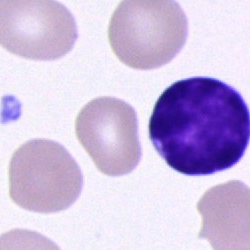
Single-cell crop from a bone marrow smear: lymphocyte.